Pappenheim-stained · bone marrow aspirate smear:
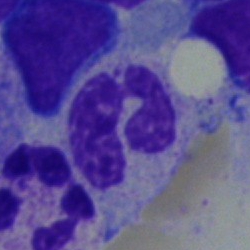Morphology — neutrophil (segmented).